40× objective, oil immersion; bone marrow aspirate smear: 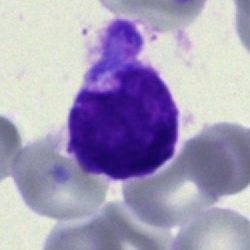 The cell shown is a blast.